Bone marrow aspirate smear · 40× oil immersion
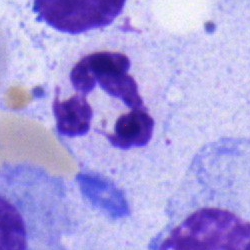The classification is segmented neutrophil.